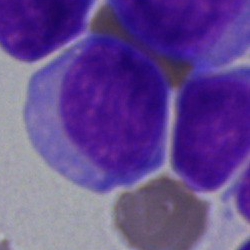This is a blast.